Bone marrow smear · May-Grünwald-Giemsa/Pappenheim stain: 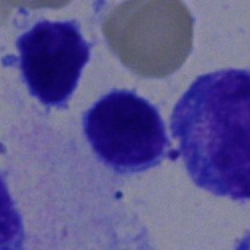 Classification = lymphocyte.